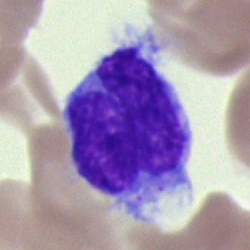 A monocyte.